Bone marrow smear: 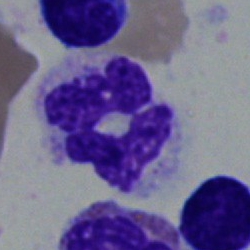Morphology → neutrophil (segmented).